Bone marrow smear
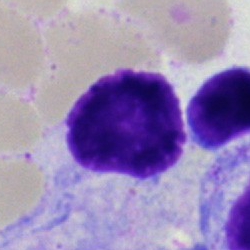Q: What is shown here?
A: It is an artifact.